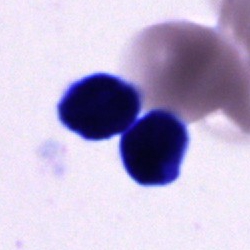
Morphological class: unidentifiable cell.